Bone marrow aspirate smear:
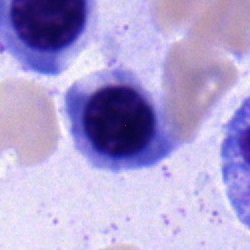

Nucleated red cell.